Bone marrow aspirate smear — 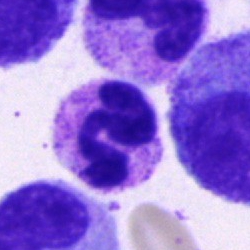 The cell is neutrophil (segmented).